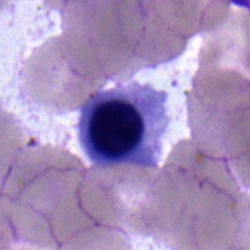Morphology consistent with an erythroblast.